250 by 250 pixels. 40× oil immersion. Bone marrow aspirate smear.
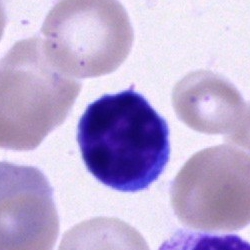This is a lymphocyte.